Image size 250×250; bone marrow aspirate smear:
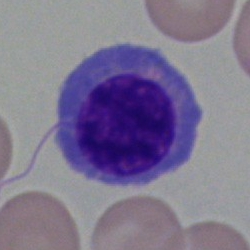

A nucleated red cell.